Image size 250×250. Bone marrow smear — 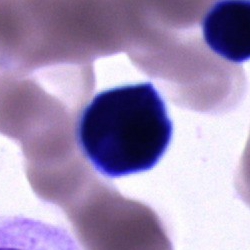

Morphology consistent with an unidentifiable cell.